Bone marrow aspirate smear: 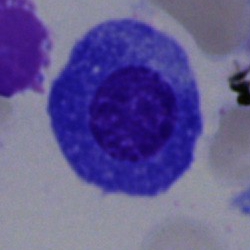

Cell type — plasmacyte.